Bone marrow aspirate smear — 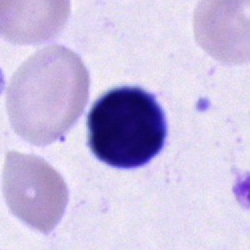
Q: Which cell type is shown here?
A: Unidentifiable cell.